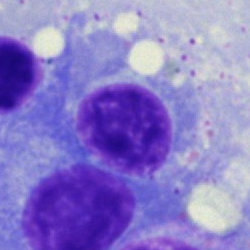 Morphology — plasma cell.